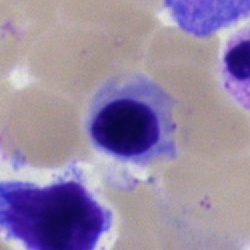Bone marrow aspirate smear, cell at the center — normoblast.